Bone marrow aspirate smear. Single-cell crop: 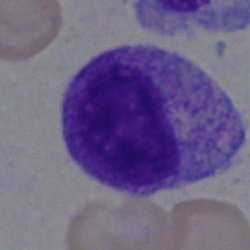Specimen: bone marrow smear.
Morphological class: myelocyte.